Bone marrow aspirate smear; 40× objective, oil immersion: 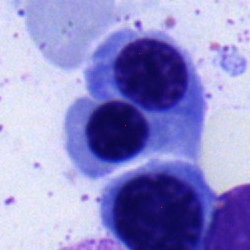

Cell type: nucleated red cell.